Brightfield, 40× oil-immersion objective; bone marrow smear; May-Grünwald-Giemsa/Pappenheim stain: 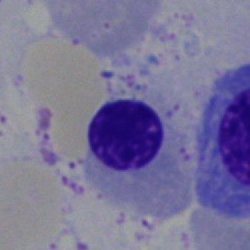

Q: What cell is this?
A: Erythroblast.